Bone marrow aspirate smear:
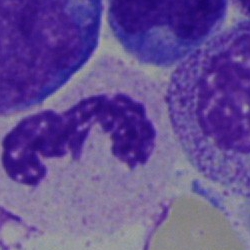
The cell shown is a neutrophil (segmented).